MGG-stained. Bone marrow smear:
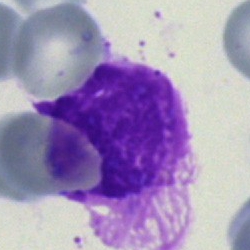Cell type — artefact.